Bone marrow aspirate smear: 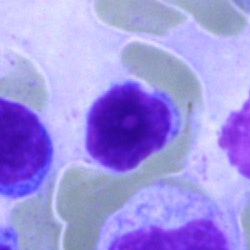 Classification — lymphocyte.